Bone marrow smear. 40× oil immersion: 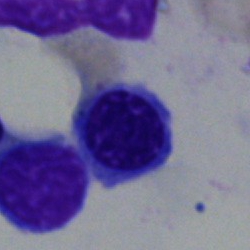
Specimen: bone marrow smear.
Cell: nucleated red blood cell.